Bone marrow aspirate smear · field centered on one cell: 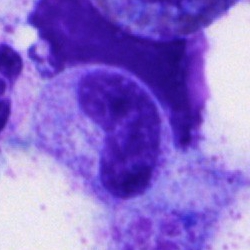 {"cell_type": "metamyelocyte"}